Bone marrow smear · image size 250×250.
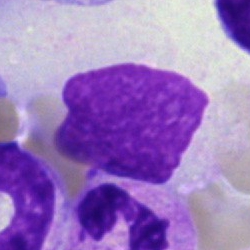Classification — artefact.